Bone marrow smear: 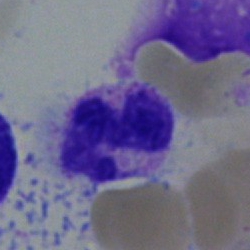

This is a neutrophil (segmented).